May-Grünwald-Giemsa/Pappenheim stain · bone marrow aspirate smear — 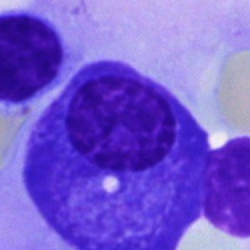

Morphology — plasma cell.